Brightfield, 40× oil-immersion objective. Bone marrow smear
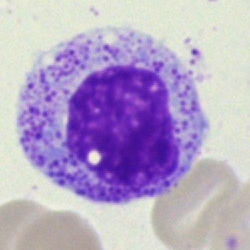
The cell shown is a myelocyte.